Bone marrow aspirate smear: 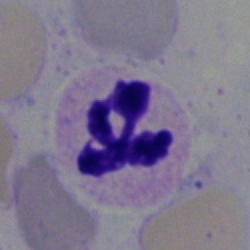 Specimen: bone marrow aspirate smear.
Cell: neutrophil (segmented).